250×250 · bone marrow aspirate smear · cell of interest centered in the field:
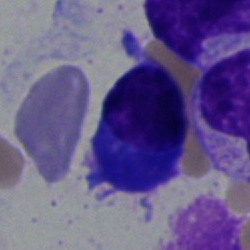

Cell at the center identified as a plasmacyte.